Bone marrow aspirate smear.
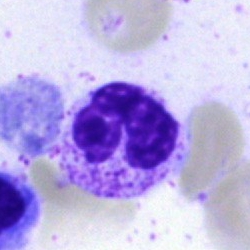

Q: What is shown here?
A: A segmented neutrophil.